Peripheral blood smear.
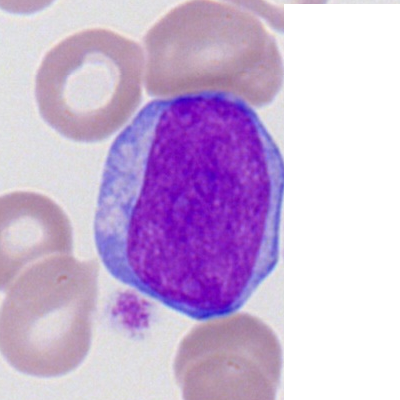

The morphological class is myeloid blast.